Cropped around one cell; peripheral blood film:
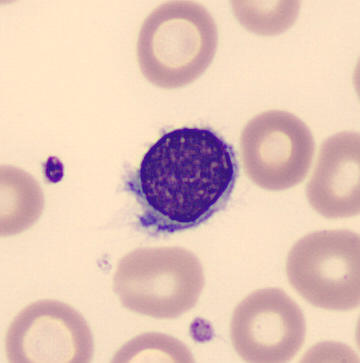
A lymphocyte.